Cropped around one cell. Bone marrow aspirate smear. Image size 250×250 — 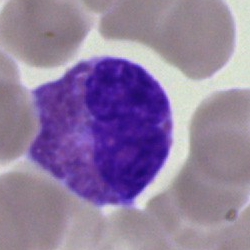

This is an eosinophilic granulocyte.